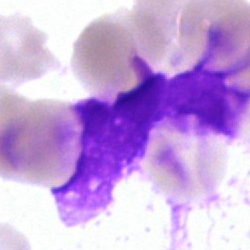

This is an artefact.